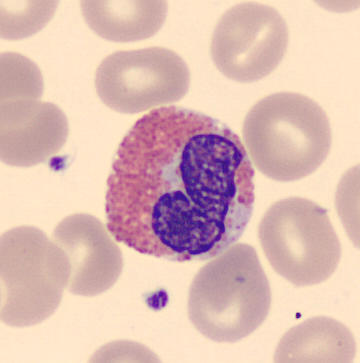

Specimen: peripheral blood film.
Morphological class: eosinophilic granulocyte.